Peripheral blood smear — 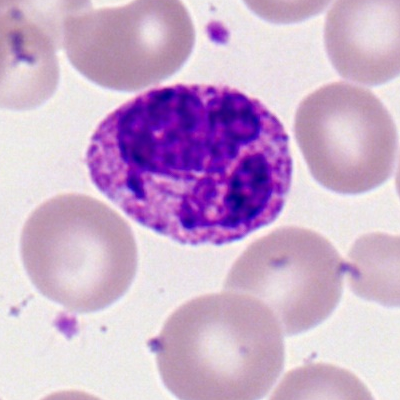 Q: What is shown here?
A: A basophilic granulocyte.